Bone marrow smear — 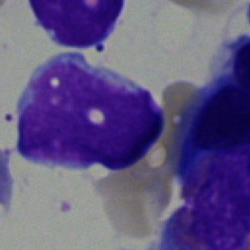Q: What is shown here?
A: This is a blast.